Field centered on one cell · bone marrow aspirate smear:
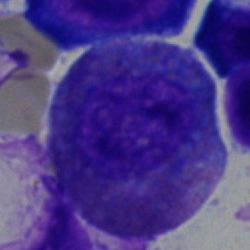
Q: What is shown here?
A: An eosinophilic granulocyte.